Bone marrow smear
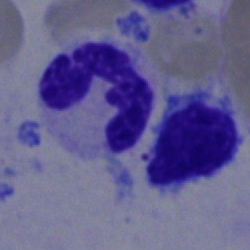
Specimen: bone marrow aspirate smear.
Cell type: neutrophil (segmented).